Bone marrow smear:
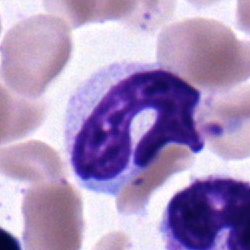
Morphology consistent with a segmented neutrophil.